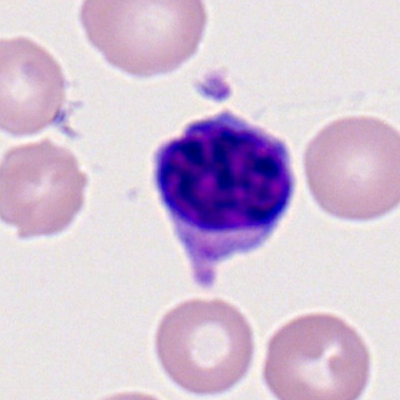Impression → typical lymphocyte.